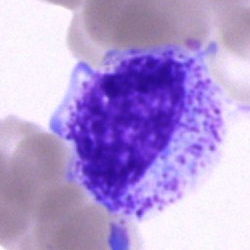Specimen: bone marrow aspirate smear.
Cell: myelocyte.
Lineage: myeloid.